Bone marrow aspirate smear. May-Grünwald-Giemsa stain. Single-cell crop — 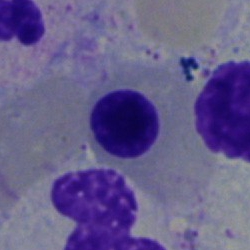

Specimen: bone marrow smear.
Morphological class: nucleated red blood cell.